Bone marrow aspirate smear; single-cell crop; 250×250 px.
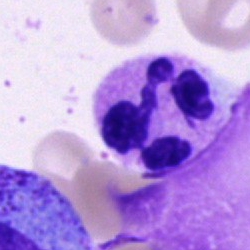Morphology consistent with a polymorphonuclear neutrophil.